May-Grünwald-Giemsa stain. Bone marrow smear: 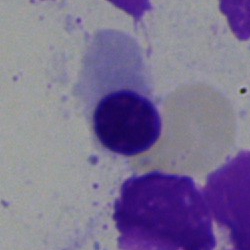
Cell at the center identified as an erythroblast.